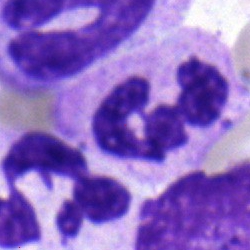
Bone marrow smear showing a segmented neutrophil.